Bone marrow aspirate smear. May-Grünwald-Giemsa stain — 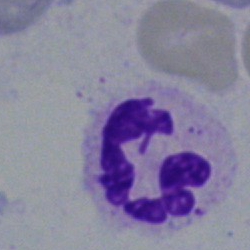

Classification = neutrophil (segmented).